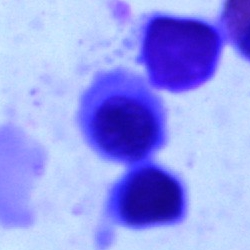
Cell = band neutrophil.